40× oil immersion; bone marrow smear
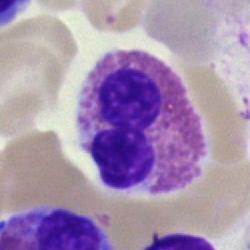
Eosinophil.